40× oil immersion. Bone marrow aspirate smear
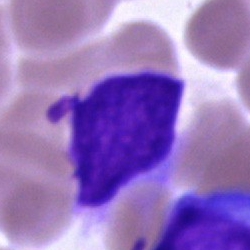Cell at the center identified as a blast.